Cell of interest centered in the field · bone marrow smear — 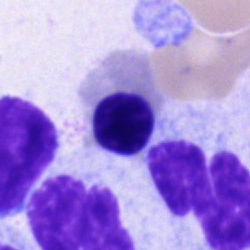

Q: Which cell type is shown here?
A: A nucleated red blood cell.